May-Grünwald-Giemsa/Pappenheim stain; brightfield microscopy, 40× oil immersion; bone marrow aspirate smear: 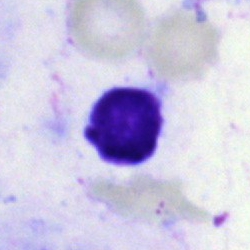 This is an artifact.